Bone marrow smear:
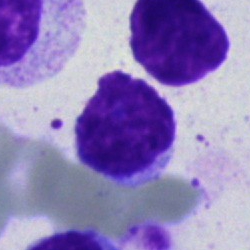

{"cell_type": "lymphocyte", "lineage": "lymphoid"}